Bone marrow aspirate smear:
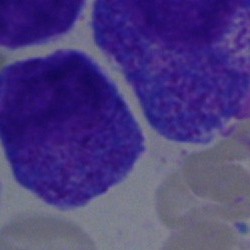
Q: What is the morphological classification of this cell?
A: Progranulocyte.